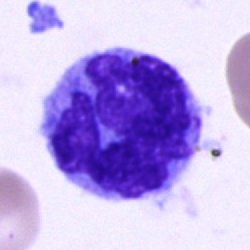 Cell = monocyte.